Peripheral blood smear — 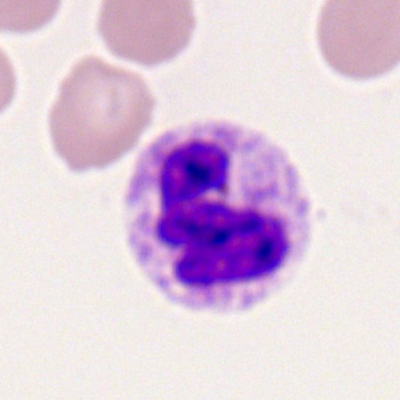
This is a polymorphonuclear neutrophil.